Bone marrow smear — 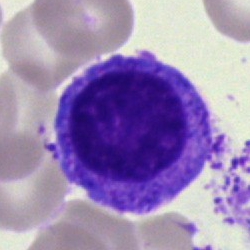

Morphological class — myelocyte.